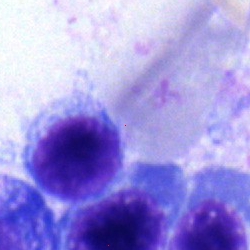
The cell type is lymphocyte.